Bone marrow smear:
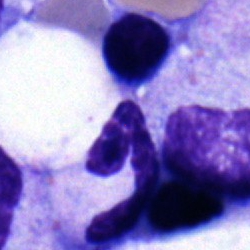
Specimen: bone marrow smear.
Cell type: stab cell.